Bone marrow aspirate smear. May-Grünwald-Giemsa/Pappenheim stain. 250 by 250 pixels:
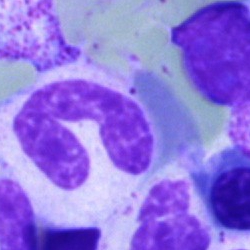 The classification is band neutrophil.